Bone marrow aspirate smear:
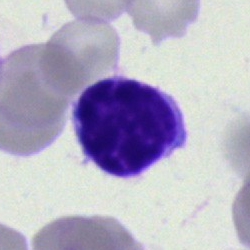

Morphology — lymphocyte.